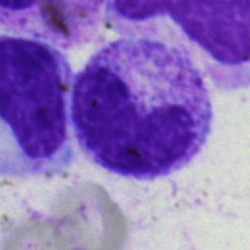Q: Identify the cell.
A: Band-form neutrophil.